Bone marrow smear: 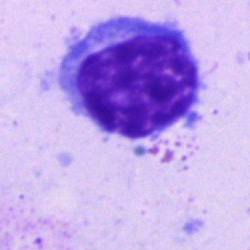
Lymphocyte.